Bone marrow aspirate smear; May-Grünwald-Giemsa stain; 40× objective, oil immersion
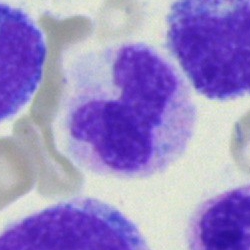

{"cell_type": "neutrophil (segmented)", "lineage": "myeloid"}